Peripheral blood smear — 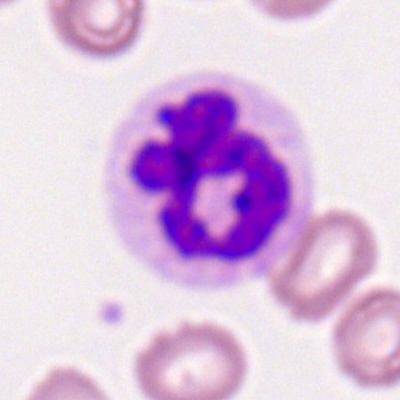

Morphological class: neutrophil (segmented).